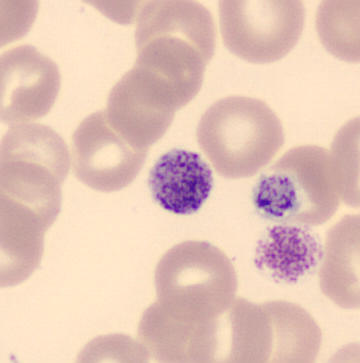 Cell type: platelet. Image: Peripheral blood film. 360×363 px.